Bone marrow aspirate smear:
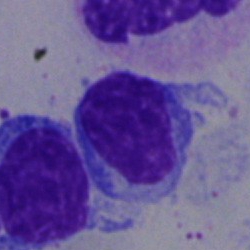 Showing a lymphocyte.